Bone marrow aspirate smear; cell of interest centered in the field; 40× oil immersion
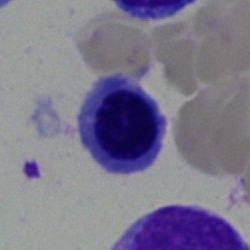
This is a nucleated red blood cell.